40× oil immersion; May-Grünwald-Giemsa stain; bone marrow smear
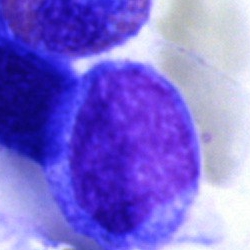

The morphological class is blast.